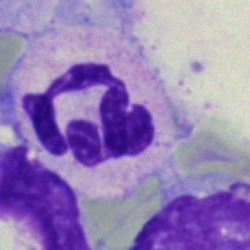
The morphological class is polymorphonuclear neutrophil.